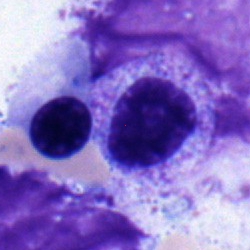 Bone marrow smear showing a myelocyte.